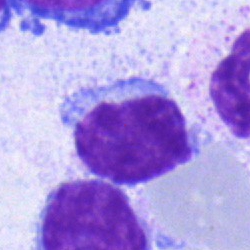

Cell — lymphocyte.